Bone marrow smear — 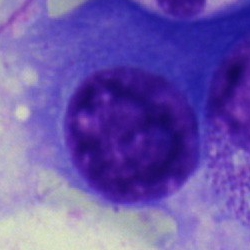

Q: What type of cell is this?
A: It is a plasmacyte.